Bone marrow smear:
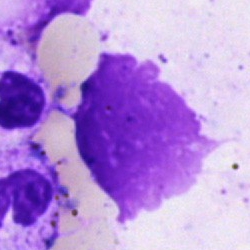 Impression — artefact.